Bone marrow smear · image size 250×250
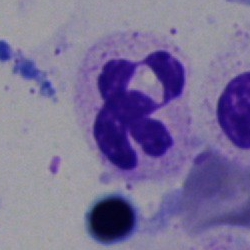A neutrophil (segmented).